Bone marrow smear · 250×250.
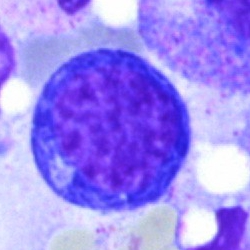 Impression → nucleated red cell.